Bone marrow smear.
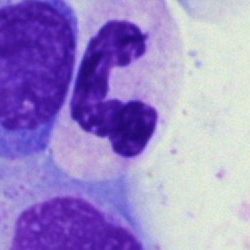 Specimen: bone marrow smear.
Cell type: segmented neutrophil.
Lineage: myeloid.